Pappenheim-stained · bone marrow smear · 40× oil immersion — 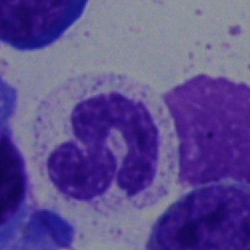
The cell shown is a neutrophil (segmented).